Bone marrow aspirate smear — 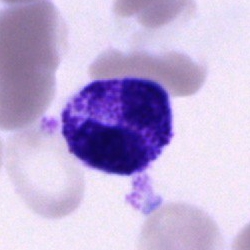
Specimen: bone marrow aspirate smear.
Morphological class: unidentifiable cell.